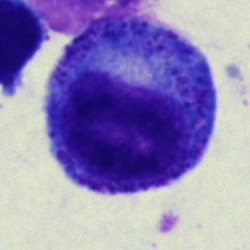Specimen: bone marrow smear.
Cell: progranulocyte.